100× oil immersion; single-cell crop; peripheral blood film: 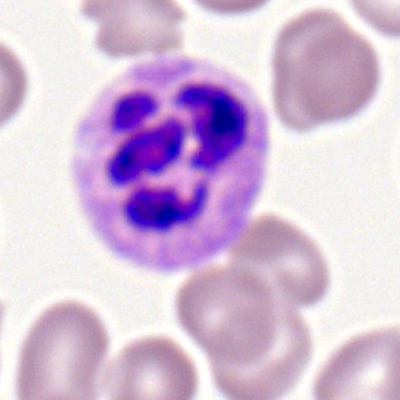

Q: What cell is this?
A: Neutrophil (segmented).